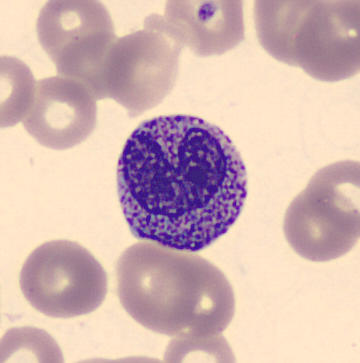

{"cell_type": "metamyelocyte", "lineage": "myeloid"}